Bone marrow smear.
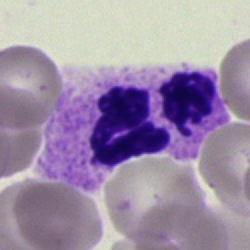 Classification — neutrophil (segmented).